Field centered on one cell; bone marrow smear — 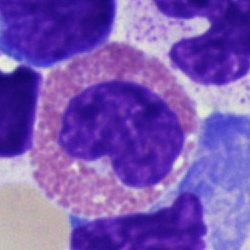
The cell shown is an eosinophil.